Bone marrow smear: 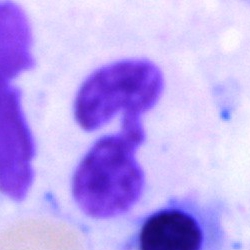 Impression — neutrophil (segmented).